Bone marrow aspirate smear:
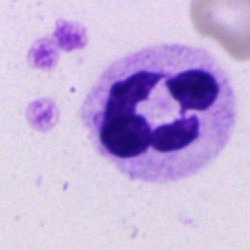
Classification: neutrophil (segmented).